Bone marrow smear · 250×250 px — 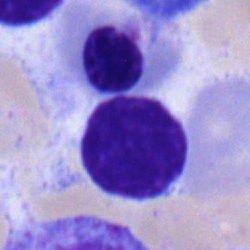 Morphology — nucleated red blood cell.